Pappenheim-stained; bone marrow smear
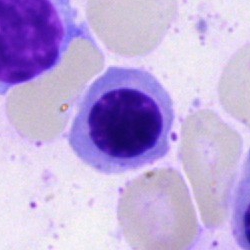Specimen: bone marrow aspirate smear.
Classification: normoblast.